Bone marrow aspirate smear: 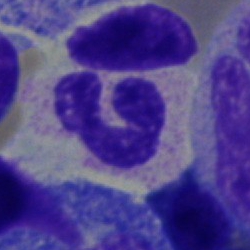 Showing a neutrophil (segmented).